Bone marrow smear. May-Grünwald-Giemsa stain. 250×250 — 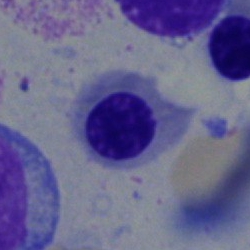 Q: What is shown here?
A: A nucleated red blood cell.